Bone marrow aspirate smear. Brightfield microscopy, 40× oil immersion. Cropped around one cell.
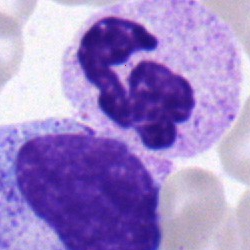Q: What cell is this?
A: A neutrophil (segmented).